Bone marrow aspirate smear — 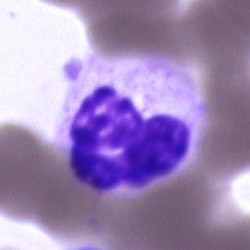 The cell shown is a segmented neutrophil.